Peripheral blood film:
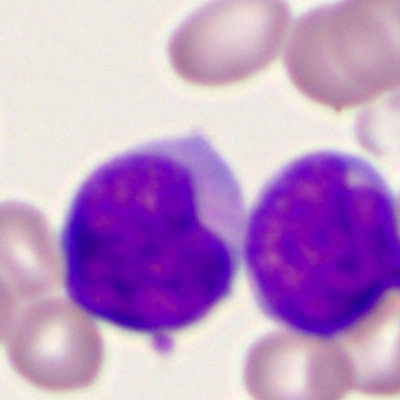Q: What type of cell is this?
A: A myeloblast.